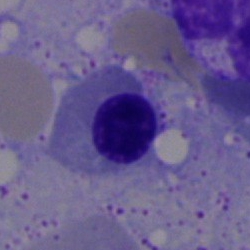Classification — normoblast.